Field centered on one cell. Bone marrow aspirate smear.
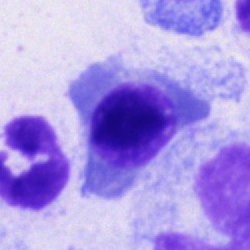 Q: Identify the cell.
A: It is a nucleated red blood cell.